Bone marrow aspirate smear. 40× objective, oil immersion. 250×250.
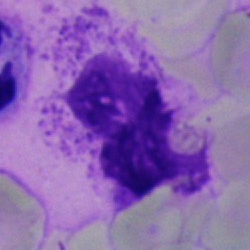
Classification: artefact.